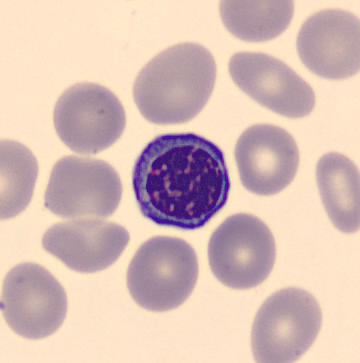

From a peripheral blood smear: a nucleated red blood cell.